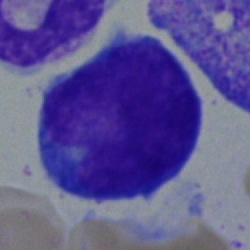 Q: What is shown here?
A: Blast.